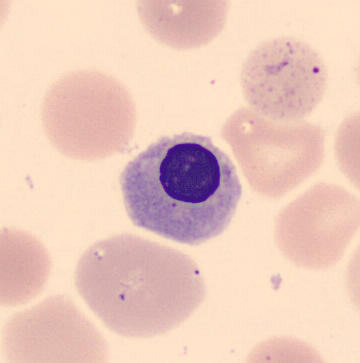
Specimen: peripheral blood film.
Morphological class: normoblast.